Bone marrow smear. Pappenheim-stained — 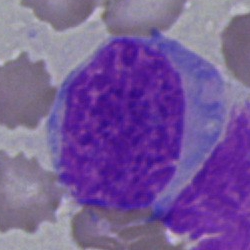Blast cell.